Bone marrow smear:
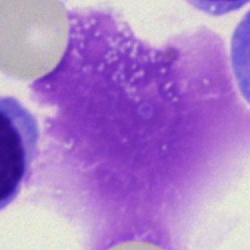 Artifact.